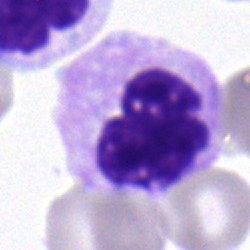Morphological class: segmented neutrophil.